Peripheral blood smear
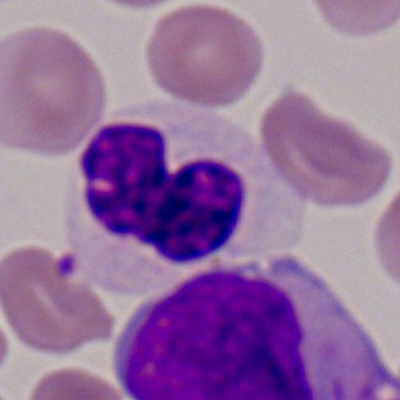
Classification — neutrophil (segmented).